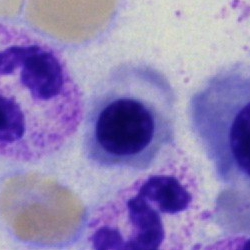The morphological class is erythroblast.